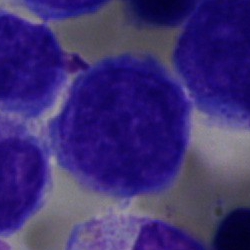 Morphology — blast cell.